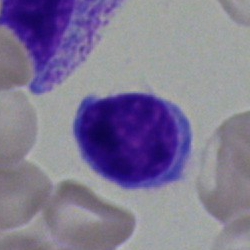 Classification = lymphocyte.